Romanowsky stain · 100× oil immersion · peripheral blood film:
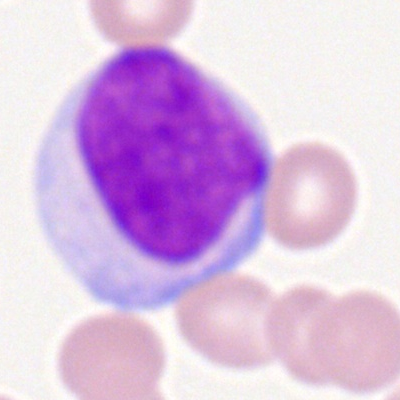Morphology consistent with a lymphocyte.